Bone marrow aspirate smear · 250×250.
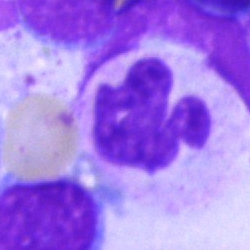
Specimen: bone marrow aspirate smear.
Cell: neutrophil (segmented).